Bone marrow smear — 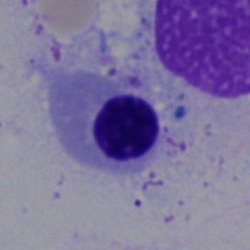

Morphology consistent with a nucleated red blood cell.